Bone marrow smear — 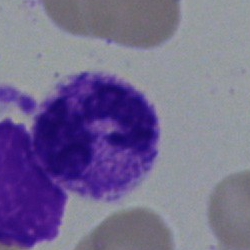

A polymorphonuclear neutrophil.